Image size 250×250; bone marrow smear — 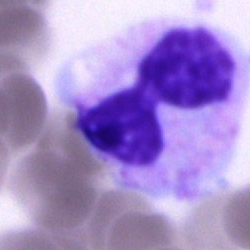
Morphology → neutrophil (segmented).